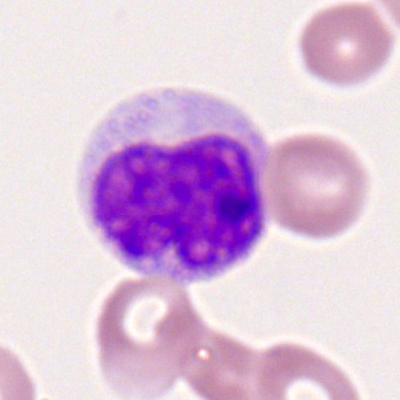

This is a monocyte.